Cropped around one cell · bone marrow aspirate smear: 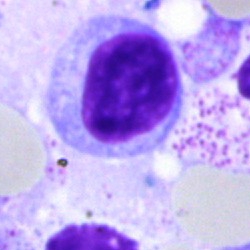 {"cell_type": "lymphocyte", "lineage": "lymphoid"}